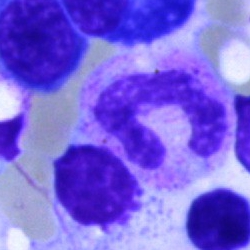

Morphological class: neutrophil (segmented).